May-Grünwald-Giemsa stain; bone marrow smear; 250×250.
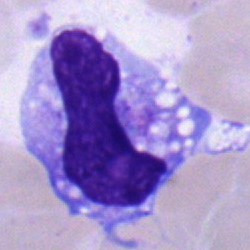 The cell shown is a monocyte.